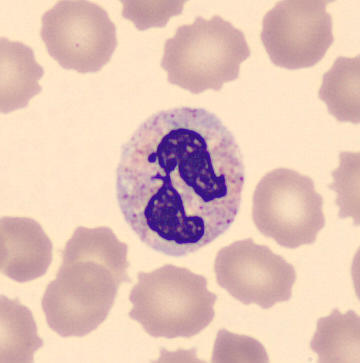 Single-cell crop from a peripheral blood smear: neutrophil (segmented).